40× objective, oil immersion; bone marrow smear; 250 by 250 pixels.
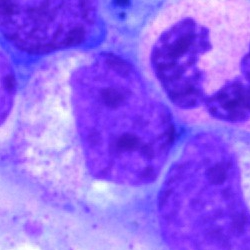 The cell type is myelocyte.